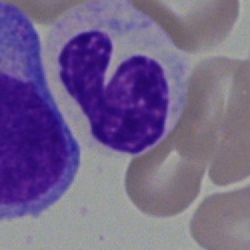
Q: What cell is this?
A: A segmented neutrophil.